Peripheral blood film
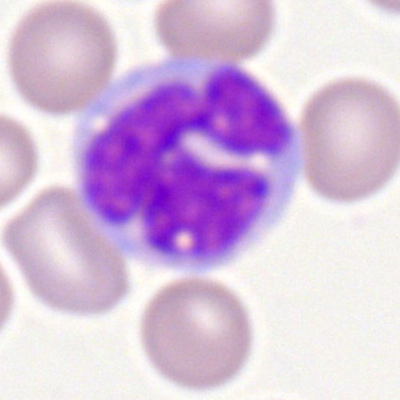A monocyte.